Bone marrow smear — 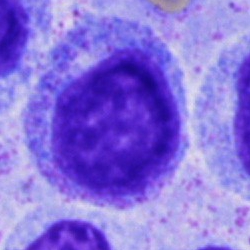Cell at the center identified as a promyelocyte.